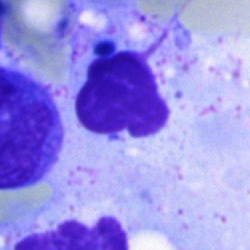 Showing an artefact.